Bone marrow smear — 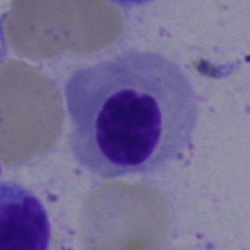 Showing a nucleated red blood cell.